250×250; bone marrow smear; cropped around one cell — 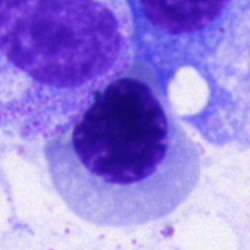 {"cell_type": "nucleated red cell", "lineage": "erythroid"}